400×400. Peripheral blood film
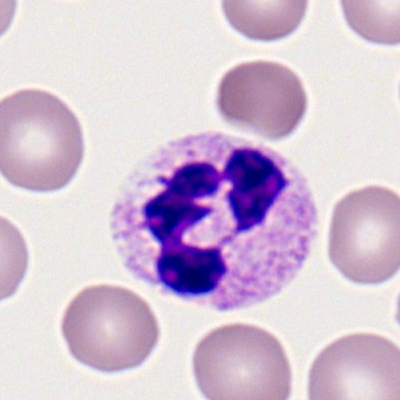

Cell type: neutrophil (segmented).